Pappenheim-stained · bone marrow smear.
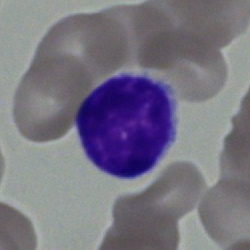 Cell at the center identified as a lymphocyte.